Brightfield, 40× oil-immersion objective; bone marrow smear:
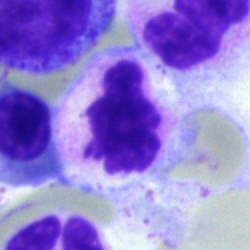

Morphology — neutrophil (segmented).